Bone marrow smear · 250×250 px · cropped around one cell: 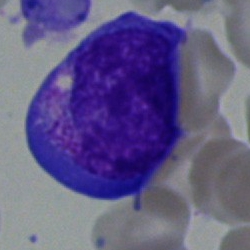
Specimen: bone marrow smear.
Morphological class: blast.